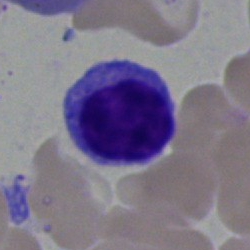 Morphology → lymphocyte.